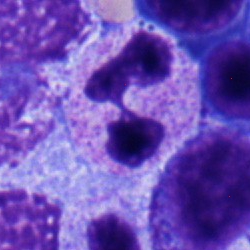

Cell at the center identified as a segmented neutrophil.